Peripheral blood smear
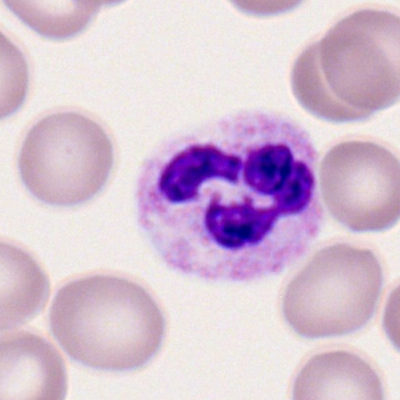Morphology consistent with a polymorphonuclear neutrophil.